Peripheral blood film — 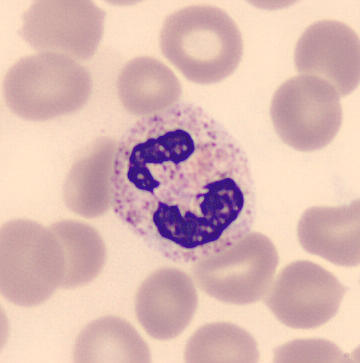

{"cell_type": "polymorphonuclear neutrophil"}